Bone marrow aspirate smear · 250×250 px:
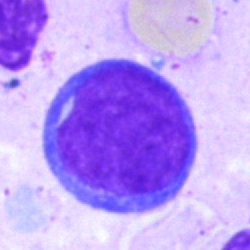 {"cell_type": "blast"}